Peripheral blood film:
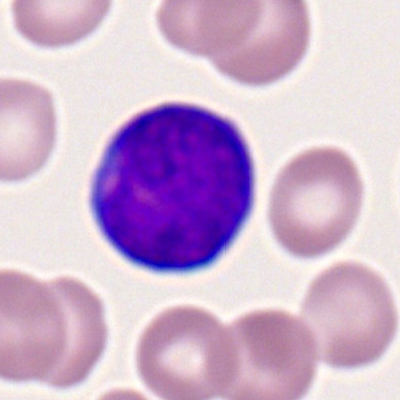
Myeloblast.